Peripheral blood smear; 400×400 px; cropped around one cell: 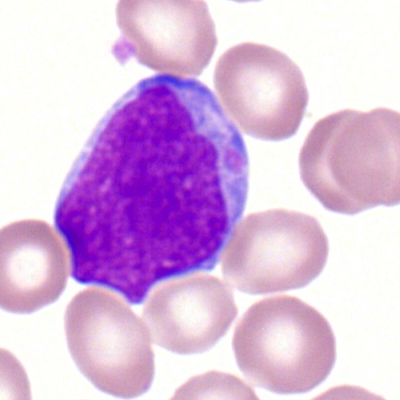Cell type: myeloid blast.